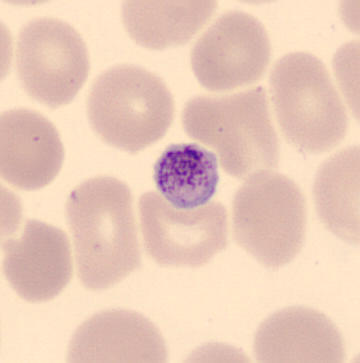

Cell type — thrombocyte.

Peripheral blood smear.